Bone marrow smear:
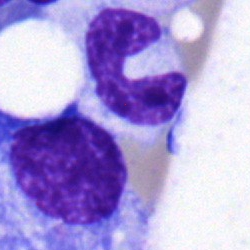Band neutrophil.